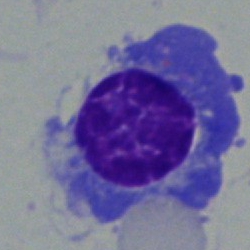 Impression → plasma cell.